Bone marrow smear · 250×250 px · 40× oil immersion:
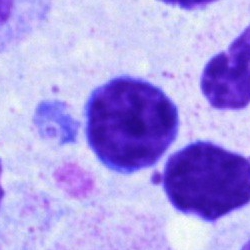Cell type = lymphocyte.